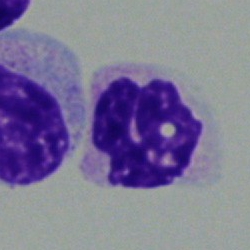 Morphology — polymorphonuclear neutrophil.